Cropped around one cell. Bone marrow aspirate smear
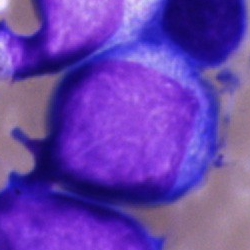

Cell = blast.